Bone marrow aspirate smear
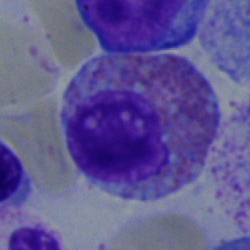 Q: Which cell type is shown here?
A: Eosinophilic granulocyte.